Bone marrow aspirate smear · 40× objective, oil immersion.
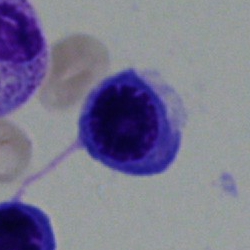

A nucleated red blood cell.